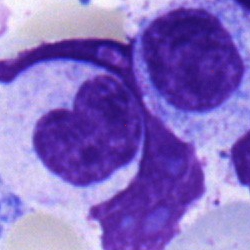

The cell shown is a metamyelocyte.